Bone marrow smear: 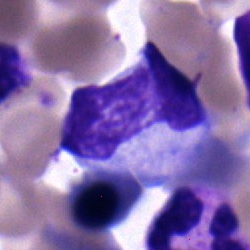

Specimen: bone marrow aspirate smear.
Morphological class: monocyte.
Lineage: myeloid.